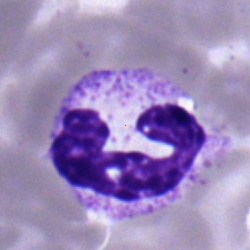
The cell shown is a segmented neutrophil.